Bone marrow smear:
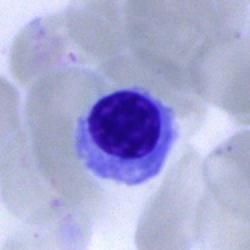Q: What cell is this?
A: This is a normoblast.